Bone marrow smear — 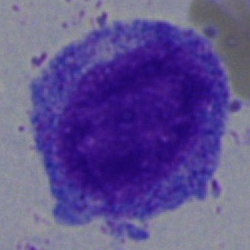

Specimen: bone marrow smear.
Morphological class: promyelocyte.
Lineage: myeloid.